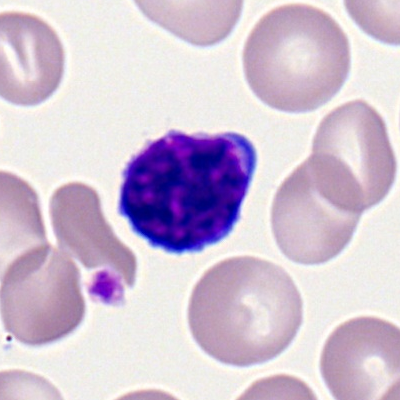

Peripheral blood film, cell at the center — typical lymphocyte.